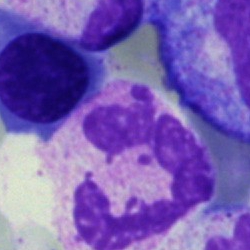 Cell type: neutrophil (segmented).